Bone marrow smear.
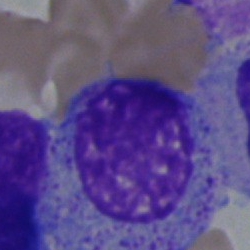 Q: What type of cell is this?
A: Myelocyte.